Bone marrow smear — 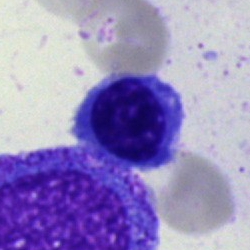
The cell shown is a normoblast.